Peripheral blood smear · single-cell crop.
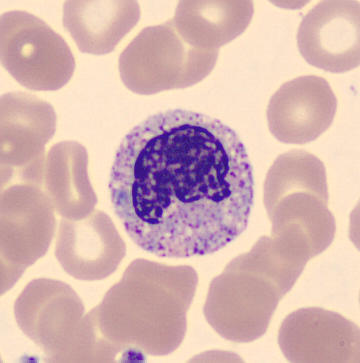Cell type: metamyelocyte.